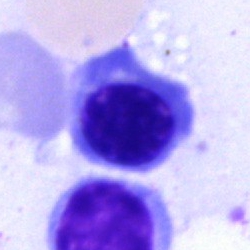 A nucleated red cell on a bone marrow smear.